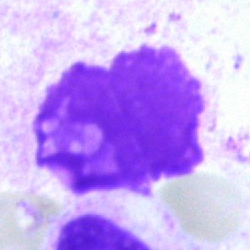The morphological class is artifact.